Bone marrow smear.
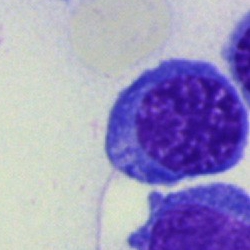
An erythroblast.